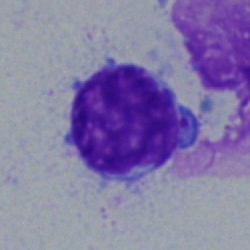 Cell = lymphocyte.